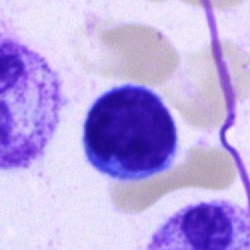 Cell at the center identified as a lymphocyte.